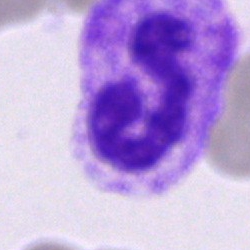

Impression — neutrophil (segmented).